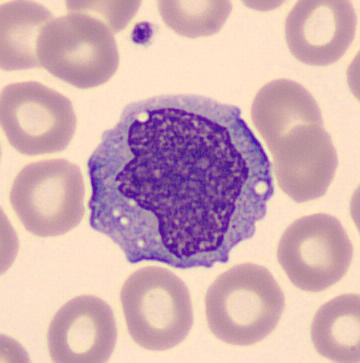 Acquisition: Peripheral blood film.
Impression — monocyte.